40× oil immersion; field centered on one cell; bone marrow aspirate smear.
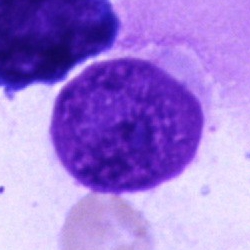Specimen: bone marrow aspirate smear.
Cell type: artefact.